Bone marrow aspirate smear — 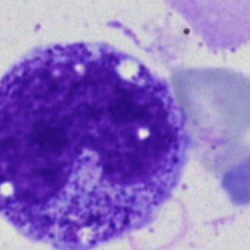
The cell type is progranulocyte.